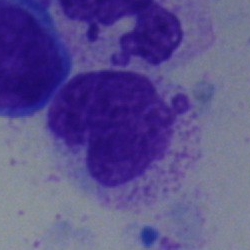
Q: Identify the cell.
A: It is a neutrophil (band).